Cropped around one cell · bone marrow smear:
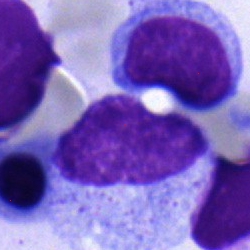

This is a metamyelocyte.